Bone marrow smear · 40× objective, oil immersion
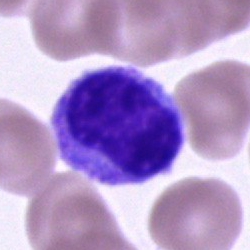The cell is unidentifiable cell.